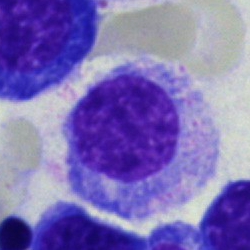A myelocyte on a bone marrow smear.